Bone marrow aspirate smear — 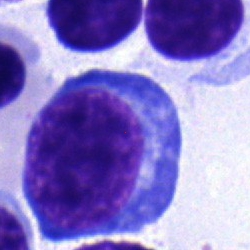

This is a nucleated red cell.